Bone marrow smear
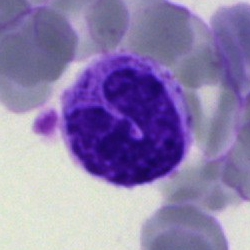Band-form neutrophil.